Single-cell crop · 250×250 px · bone marrow aspirate smear.
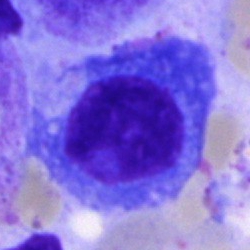 Specimen: bone marrow aspirate smear.
Classification: plasma cell.